Field centered on one cell · bone marrow aspirate smear
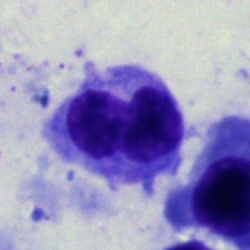
This is a nucleated red cell.